Bone marrow smear; May-Grünwald-Giemsa stain: 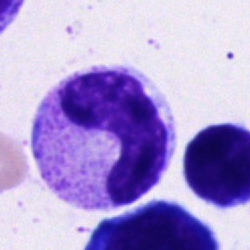
Cell type: band neutrophil.